400×400 px. Peripheral blood film. M8 digital microscope (Precipoint), 100× oil immersion:
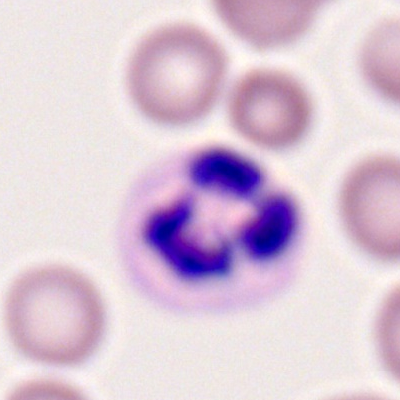A segmented neutrophil.